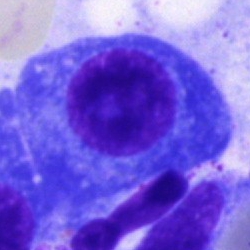Specimen: bone marrow smear.
Morphological class: plasmacyte.
Lineage: lymphoid.